Single-cell crop; peripheral blood film.
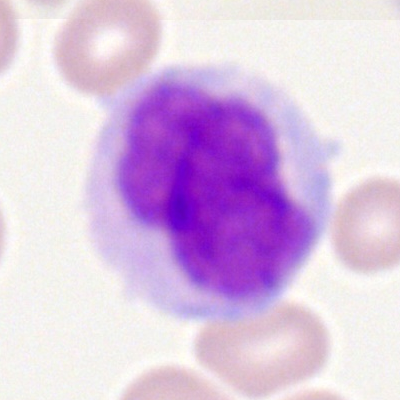Morphological class — monocyte.